Brightfield, 40× oil-immersion objective. Bone marrow smear — 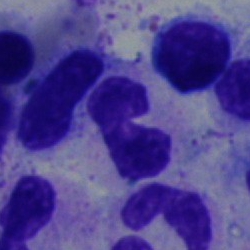The cell shown is a polymorphonuclear neutrophil.